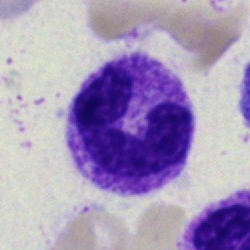 Q: What is shown here?
A: This is a neutrophil (band).